Bone marrow smear; 250×250 px — 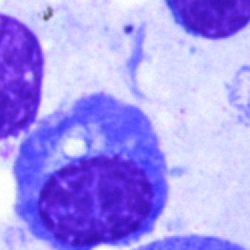

Specimen: bone marrow aspirate smear.
Classification: plasmacyte.
Lineage: lymphoid.